Cell of interest centered in the field. Bone marrow smear — 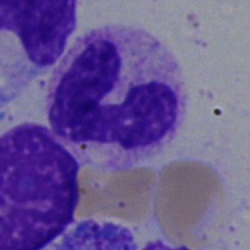Cell type = band-form neutrophil.